250×250. 40× oil immersion. Bone marrow aspirate smear
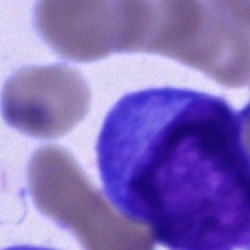

Specimen: bone marrow smear.
Morphological class: blast.